Peripheral blood smear — 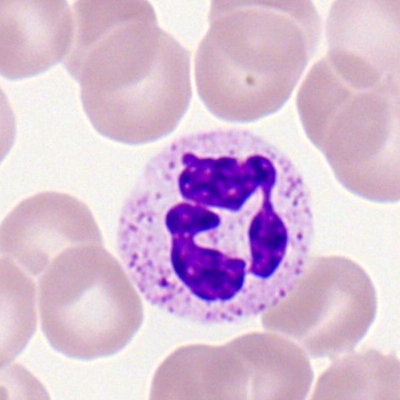

Specimen: peripheral blood film.
Classification: neutrophil (segmented).
Lineage: myeloid.